40× objective, oil immersion · bone marrow smear.
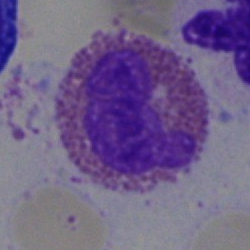 {"cell_type": "eosinophilic granulocyte", "lineage": "myeloid"}